Bone marrow smear
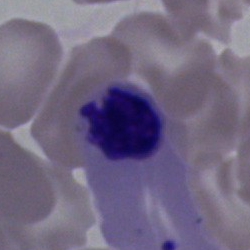 Cell: erythroblast.